250×250 px · bone marrow smear.
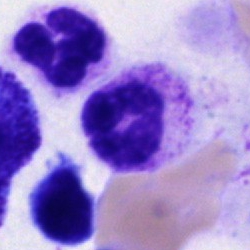

Specimen: bone marrow aspirate smear.
Morphological class: polymorphonuclear neutrophil.